Bone marrow aspirate smear:
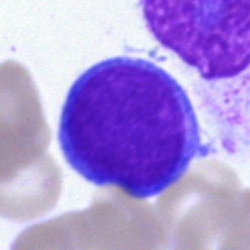Morphology consistent with a blast.